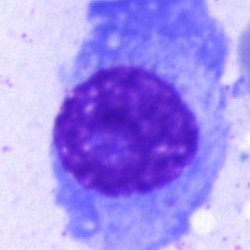
Cell — plasmacyte.